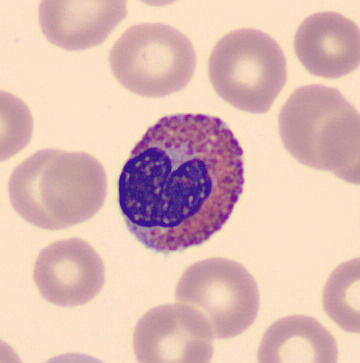
Cell at the center identified as an eosinophil.
Acquisition: Peripheral blood film.